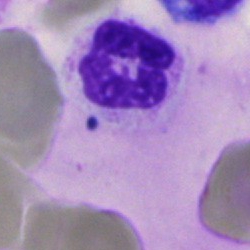
Morphological class = segmented neutrophil.